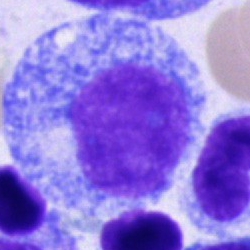The morphological class is progranulocyte.